Cell of interest centered in the field; brightfield microscopy, 40× oil immersion; bone marrow smear
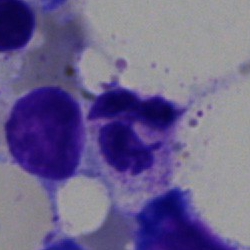 Cell at the center identified as a neutrophil (segmented).